Bone marrow smear · brightfield microscopy, 40× oil immersion.
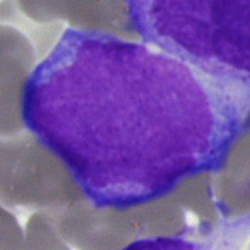

Morphology consistent with a blast.